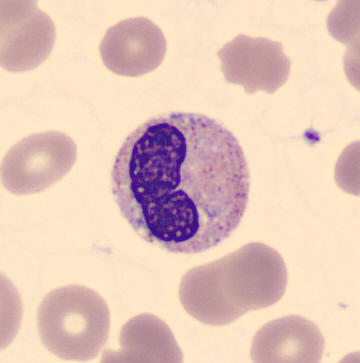Impression → band-form neutrophil. Peripheral blood film.